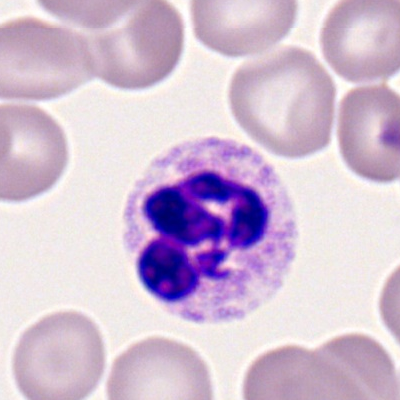Specimen: peripheral blood film.
Classification: segmented neutrophil.